Bone marrow smear:
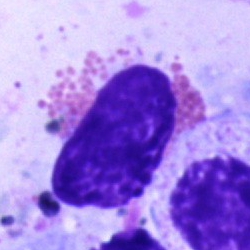Cell type: eosinophil.